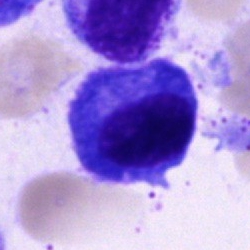Morphology consistent with a plasma cell.